Bone marrow aspirate smear
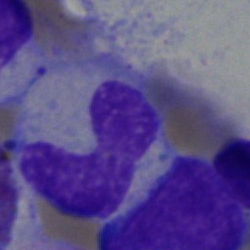 Q: Identify the cell.
A: It is a band-form neutrophil.